Bone marrow smear: 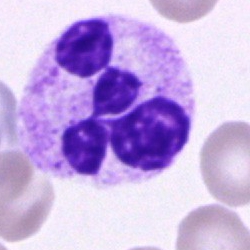
Q: What is the morphological classification of this cell?
A: This is a neutrophil (segmented).